Bone marrow aspirate smear — 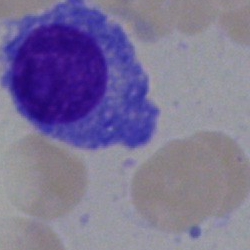

Specimen: bone marrow aspirate smear.
Classification: plasma cell.